Bone marrow aspirate smear; May-Grünwald-Giemsa/Pappenheim stain; image size 250×250
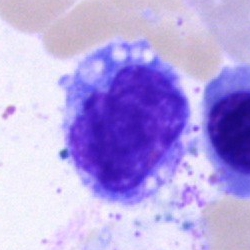
A monocyte.